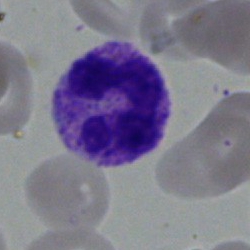

Impression → polymorphonuclear neutrophil.